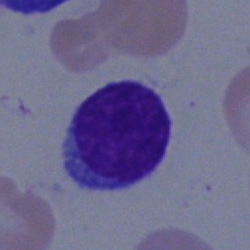

Cell — lymphocyte.